Single-cell crop. Peripheral blood smear. Image size 400×400: 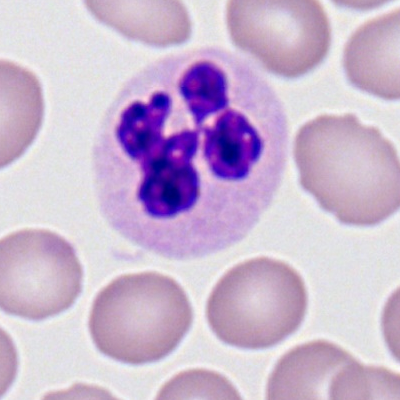 Cell at the center identified as a neutrophil (segmented).